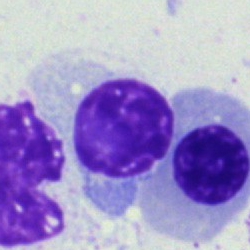
Morphology — erythroblast.